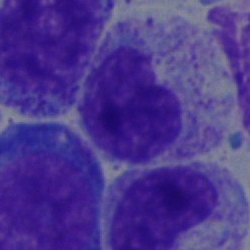
A metamyelocyte on a bone marrow smear.